May-Grünwald-Giemsa stain. Bone marrow aspirate smear:
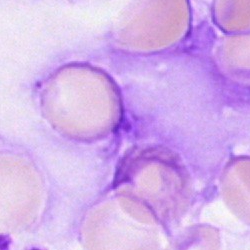 Morphological class: artefact.